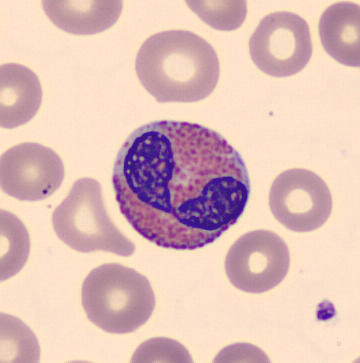
Image: Peripheral blood smear. The morphological class is eosinophilic granulocyte.